Bone marrow smear:
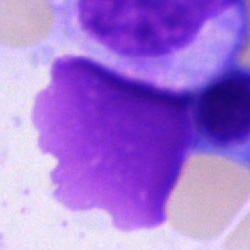 Q: What is shown here?
A: An artifact.